Bone marrow aspirate smear:
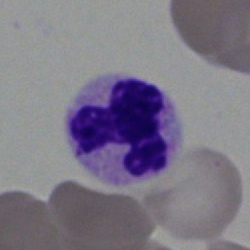{"cell_type": "segmented neutrophil"}